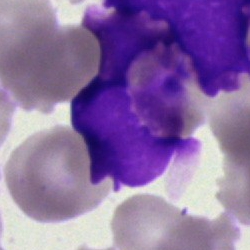

Bone marrow aspirate smear, cell at the center — artefact.